Bone marrow smear. Image size 250×250. Single-cell crop: 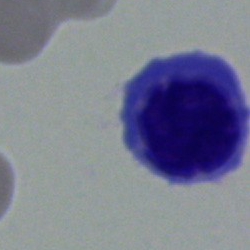 Q: Identify the cell.
A: Erythroblast.